MGG-stained; bone marrow smear
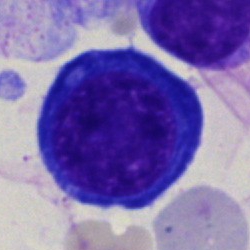 Q: Identify the cell.
A: This is a proerythroblast.